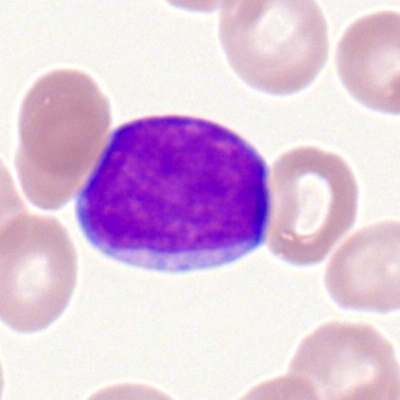 Peripheral blood film, cell at the center — myeloid blast.